Single-cell crop; bone marrow smear: 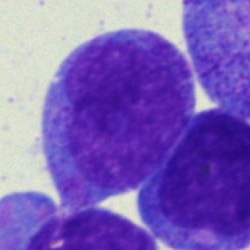

Promyelocyte.